Bone marrow smear. Cropped around one cell — 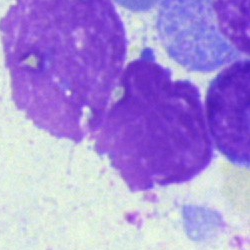Morphological class = artifact.